Cell of interest centered in the field; bone marrow smear; 250×250
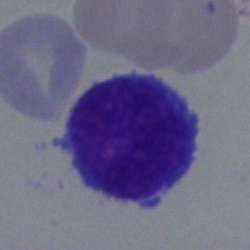 Morphology consistent with a lymphocyte.